May-Grünwald-Giemsa/Pappenheim stain · bone marrow smear:
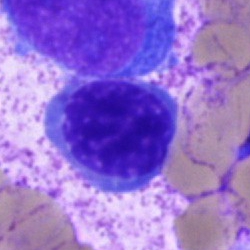

Q: What type of cell is this?
A: This is a nucleated red cell.